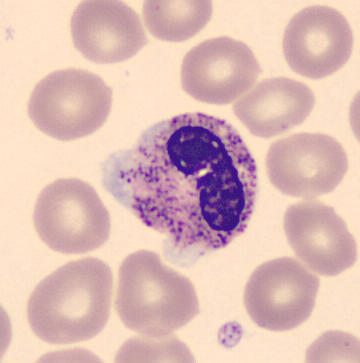Image: Automated cell imaging (CellaVision DM96). Peripheral blood film.

Impression — polymorphonuclear neutrophil.